Peripheral blood film — 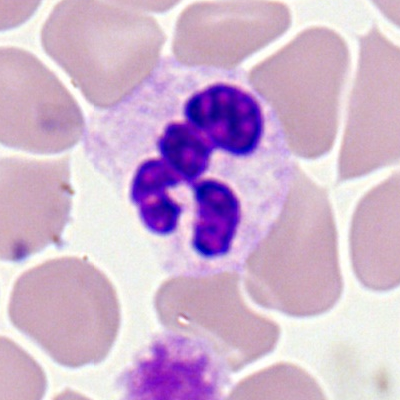Showing a neutrophil (segmented).